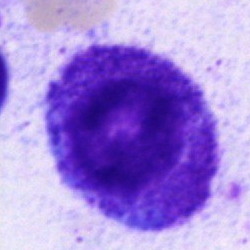 Cell: progranulocyte.